Peripheral blood smear
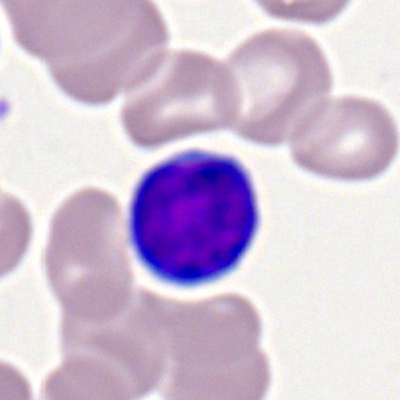Q: What is shown here?
A: A typical lymphocyte.